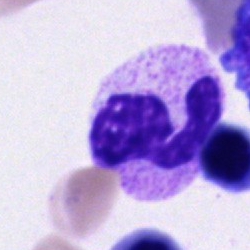
Q: What type of cell is this?
A: It is a polymorphonuclear neutrophil.